MGG-stained; bone marrow aspirate smear.
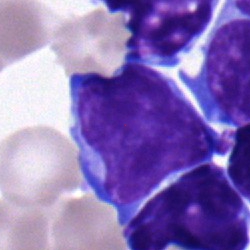
Specimen: bone marrow smear.
Cell: lymphocyte.